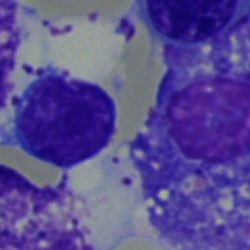Morphology consistent with a lymphocyte.